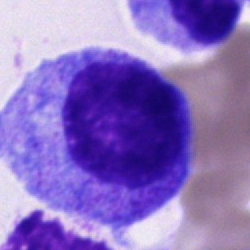

A promyelocyte on a bone marrow smear.